Brightfield microscopy, 40× oil immersion; bone marrow aspirate smear — 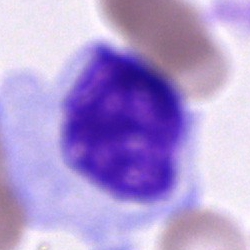
Impression → unidentifiable cell.